Bone marrow smear; cropped around one cell
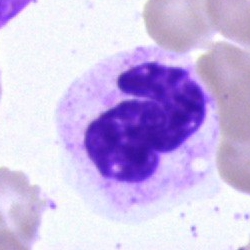Cell: polymorphonuclear neutrophil.